May-Grünwald-Giemsa/Pappenheim stain; bone marrow smear
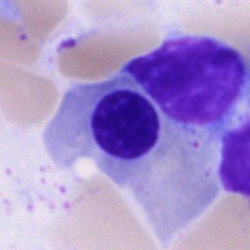Morphology consistent with a normoblast.